Bone marrow aspirate smear.
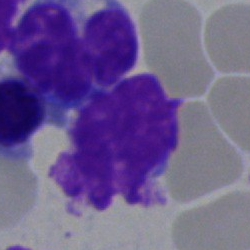
Q: What is shown here?
A: It is an artifact.